Bone marrow smear:
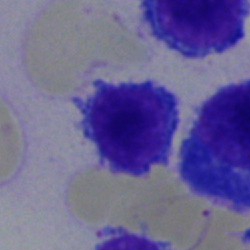

Cell type — lymphocyte.